Bone marrow smear: 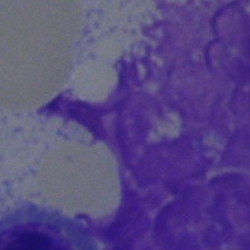
An artefact.